Bone marrow aspirate smear: 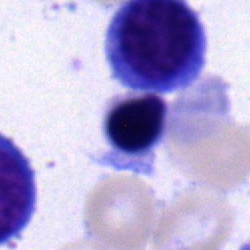Q: What type of cell is this?
A: Normoblast.